Bone marrow smear: 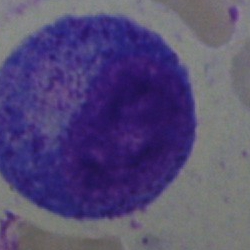
Impression → progranulocyte.